Single-cell crop; May-Grünwald-Giemsa stain; bone marrow aspirate smear — 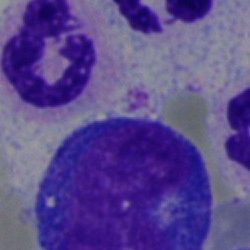

{"cell_type": "unidentifiable cell"}